Bone marrow aspirate smear.
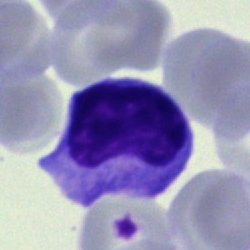 Specimen: bone marrow smear.
Classification: lymphocyte.